MGG-stained. Bone marrow aspirate smear — 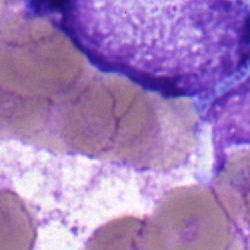

Q: What is the morphological classification of this cell?
A: A myelocyte.